250 by 250 pixels · bone marrow smear: 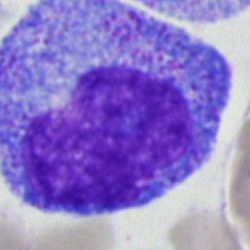

{"cell_type": "promyelocyte"}